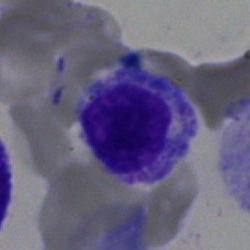

Showing a normoblast.